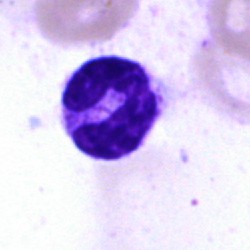Cell: neutrophil (segmented).